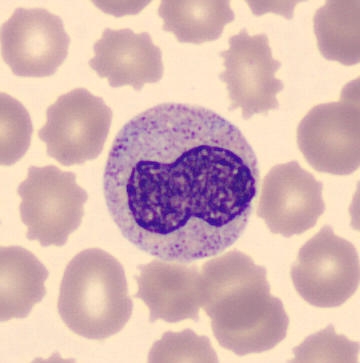
Cell of interest centered in the field.

Specimen: peripheral blood film.
Classification: metamyelocyte.